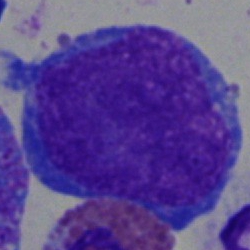
Q: What is shown here?
A: This is a blast.